Bone marrow aspirate smear; brightfield, 40× oil-immersion objective
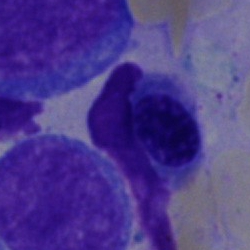

A normoblast.